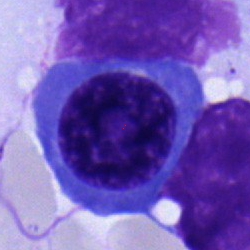Q: What type of cell is this?
A: A nucleated red cell.